Bone marrow aspirate smear: 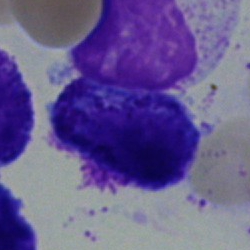

Q: Which cell type is shown here?
A: This is a blast cell.